Bone marrow smear:
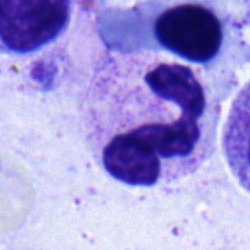 Cell type — segmented neutrophil.